Bone marrow aspirate smear: 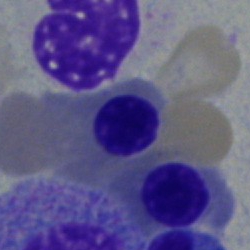 Q: What is the morphological classification of this cell?
A: It is a normoblast.